Bone marrow smear; cell of interest centered in the field; 40× oil immersion.
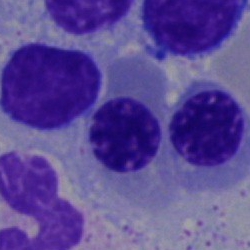 Specimen: bone marrow smear.
Classification: nucleated red blood cell.